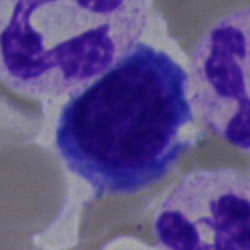
Nucleated red cell.